Bone marrow aspirate smear · field centered on one cell:
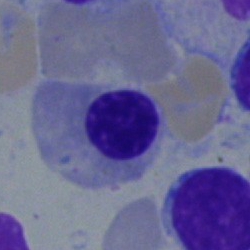
Q: Which cell type is shown here?
A: This is a normoblast.